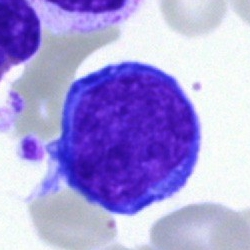 Erythroblast.